Bone marrow smear; brightfield, 40× oil-immersion objective; MGG-stained
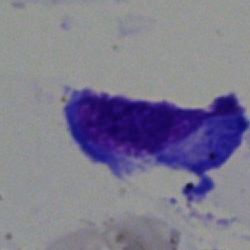
Unidentifiable cell.